Bone marrow smear:
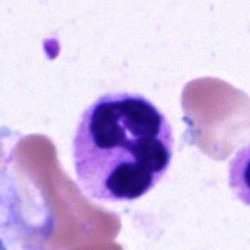Cell = neutrophil (segmented).